Peripheral blood film; 360×363:
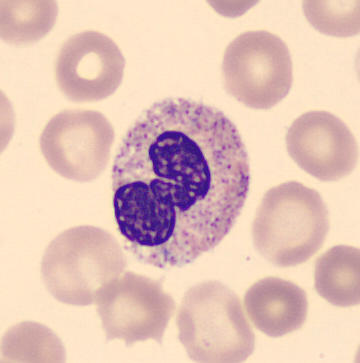 A neutrophil (segmented).